Bone marrow aspirate smear.
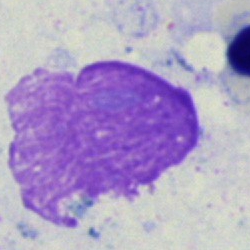

Morphology — artefact.